Bone marrow aspirate smear: 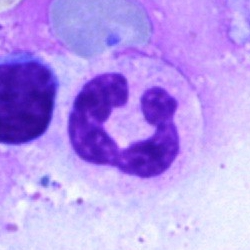
Morphological class: neutrophil (segmented).